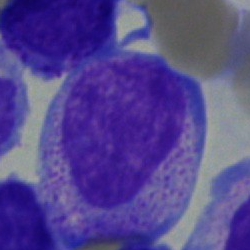Promyelocyte.